Image size 250×250 · cropped around one cell · bone marrow aspirate smear: 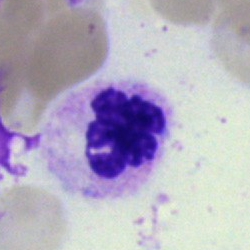
Segmented neutrophil.